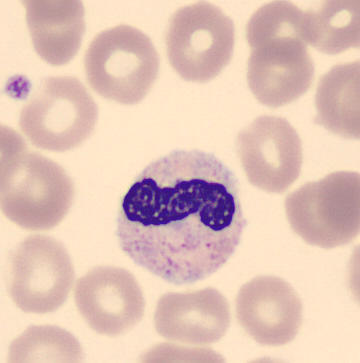

Cell = stab cell. Image: MGG-stained · peripheral blood smear.